250 by 250 pixels. 40× oil immersion. Bone marrow smear:
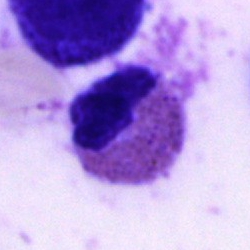 Morphological class: eosinophil.